Bone marrow aspirate smear · brightfield microscopy, 40× oil immersion · cell of interest centered in the field — 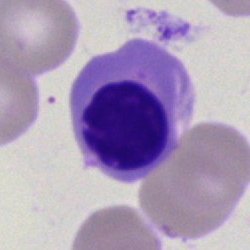 Cell = nucleated red blood cell.